Bone marrow aspirate smear — 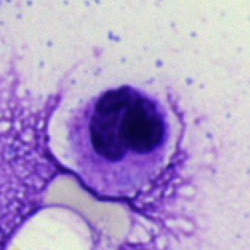
Specimen: bone marrow aspirate smear.
Classification: polymorphonuclear neutrophil.
Lineage: myeloid.